Bone marrow smear. 40× objective, oil immersion. 250×250:
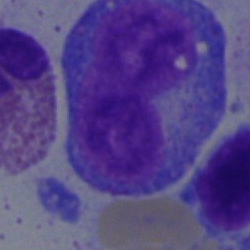 Morphology → blast.